Bone marrow aspirate smear; 40× objective, oil immersion
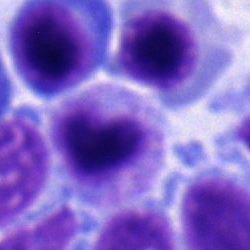 Q: Identify the cell.
A: This is a neutrophil (segmented).